Bone marrow aspirate smear.
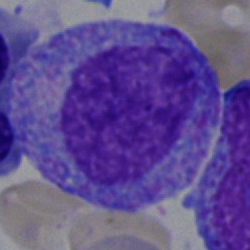
Morphological class — progranulocyte.